Bone marrow aspirate smear; 250×250 px: 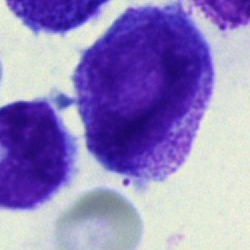 A progranulocyte.